Bone marrow smear; cell of interest centered in the field — 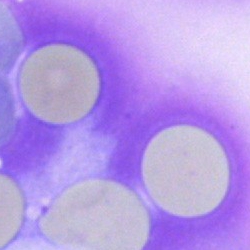Cell at the center identified as an artifact.